250×250 px · cell of interest centered in the field · bone marrow aspirate smear
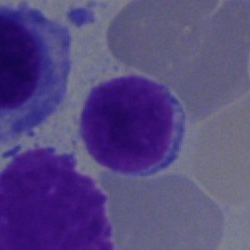Morphology consistent with a lymphocyte.